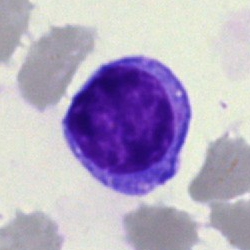Q: What is shown here?
A: This is a lymphocyte.